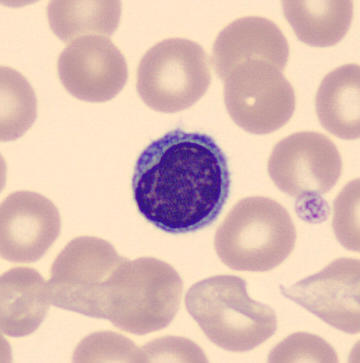
Identified as a lymphocyte.

Image: Peripheral blood film · 360×363 px · MGG-stained.